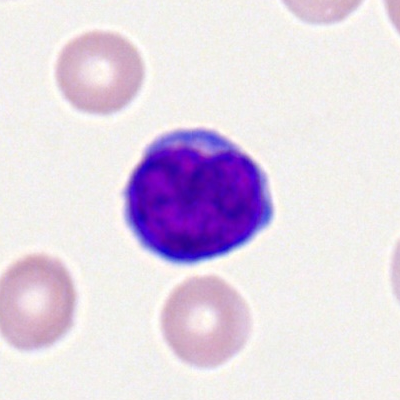
The cell type is typical lymphocyte.